Bone marrow aspirate smear.
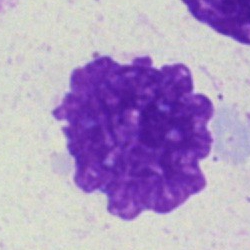

Impression — artifact.